Bone marrow aspirate smear.
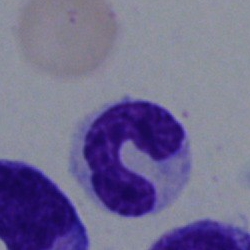

Specimen: bone marrow smear.
Cell type: stab cell.